Bone marrow smear — 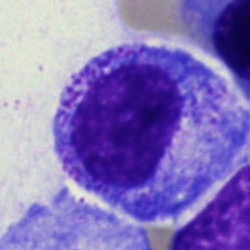 Morphological class: progranulocyte.